Peripheral blood smear
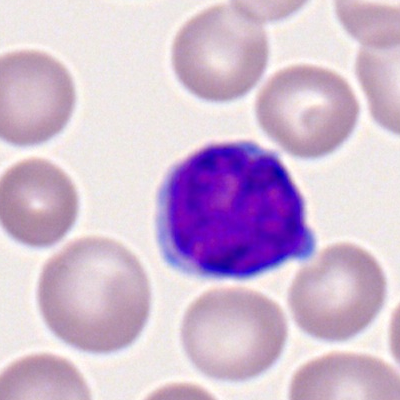

Specimen: peripheral blood smear.
Morphological class: typical lymphocyte.